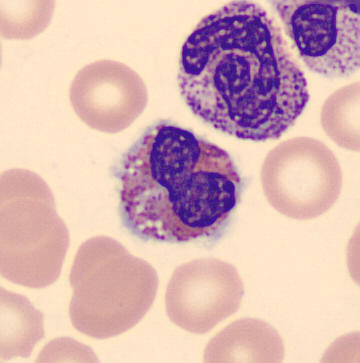 {"cell_type": "eosinophil"}

Preparation: Peripheral blood film.